Bone marrow smear:
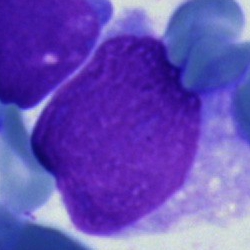Q: Identify the cell.
A: A blast.